Bone marrow aspirate smear · 250 by 250 pixels · brightfield microscopy, 40× oil immersion.
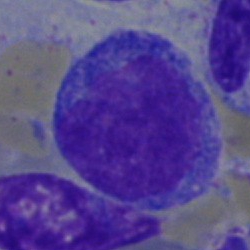 Morphology — blast cell.